Bone marrow smear:
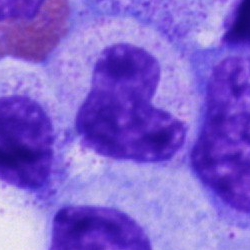
Cell type — stab cell.